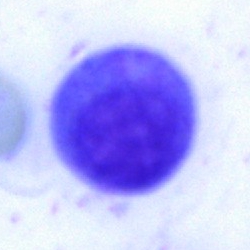
Single-cell crop from a bone marrow smear: unidentifiable cell.